Bone marrow aspirate smear.
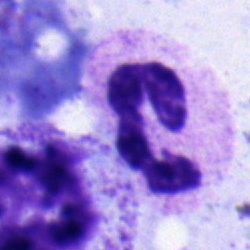

Showing a segmented neutrophil.